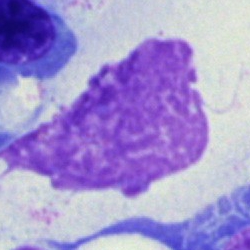 Morphology → artifact.